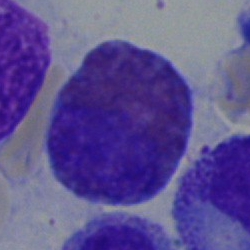

Q: Which cell type is shown here?
A: It is an eosinophil.